Bone marrow smear. 40× oil immersion — 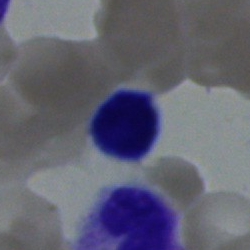

The cell shown is a lymphocyte.